Bone marrow aspirate smear. Field centered on one cell. 40× objective, oil immersion.
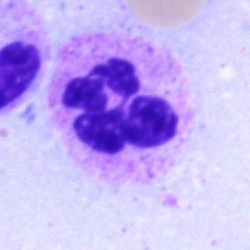

Morphological class — polymorphonuclear neutrophil.